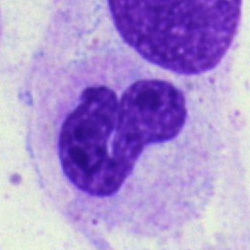 Specimen: bone marrow smear.
Morphological class: segmented neutrophil.